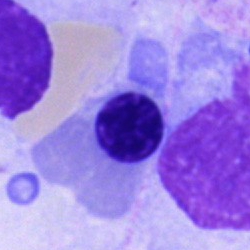

This is an erythroblast.